MGG-stained; bone marrow aspirate smear
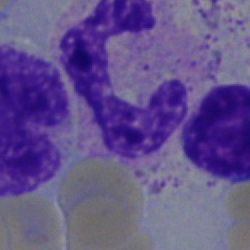
Q: What is shown here?
A: It is a neutrophil (segmented).